100× oil immersion · peripheral blood film.
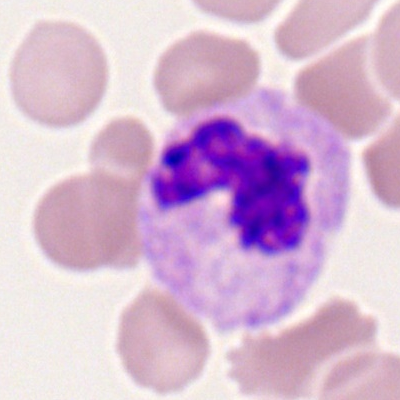Q: Identify the cell.
A: It is a polymorphonuclear neutrophil.